Peripheral blood film · cell of interest centered in the field: 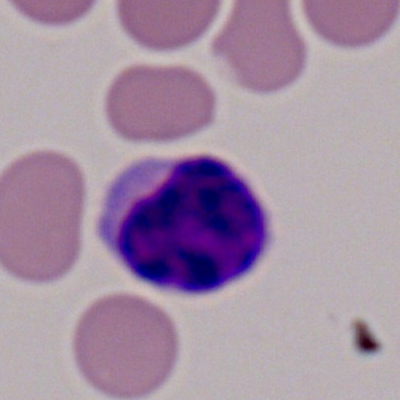 Specimen: peripheral blood smear.
Classification: lymphocyte.
Lineage: lymphoid.